100× oil immersion, 14.14 px/µm; peripheral blood film.
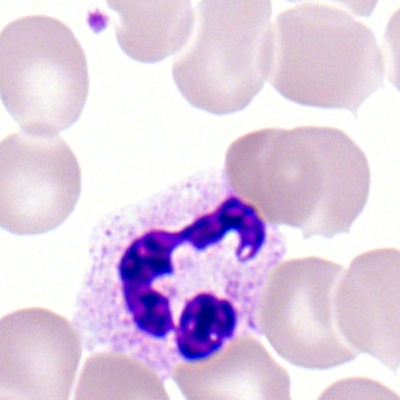

Cell type = segmented neutrophil.